Bone marrow aspirate smear
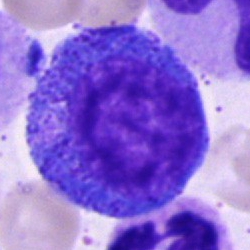

Showing a promyelocyte.